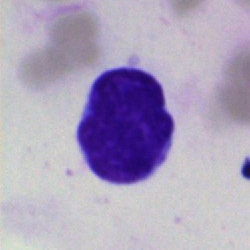

Cell at the center identified as a lymphocyte.